Bone marrow smear. MGG-stained. 250×250 px: 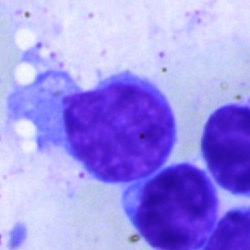 {"cell_type": "lymphocyte"}